Bone marrow smear — 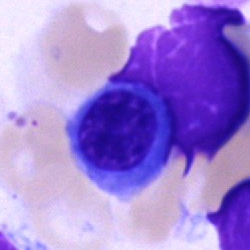 Morphology consistent with a normoblast.